Peripheral blood smear
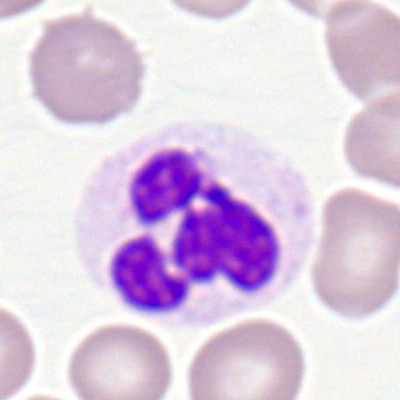

A segmented neutrophil.